Bone marrow aspirate smear. Brightfield, 40× oil-immersion objective. Image size 250×250
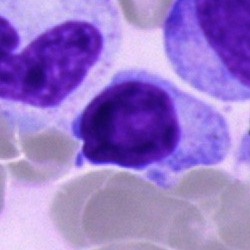

Showing a lymphocyte.